Bone marrow smear:
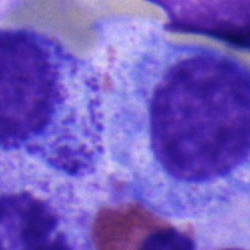
Specimen: bone marrow aspirate smear.
Classification: promyelocyte.
Lineage: myeloid.